Bone marrow aspirate smear — 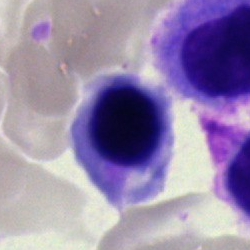 This is a nucleated red blood cell.